Peripheral blood smear; 400×400; 100× oil immersion, 14.14 px/µm.
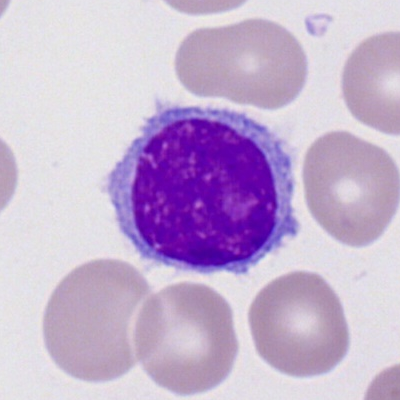

Q: Identify the cell.
A: This is a lymphocyte.